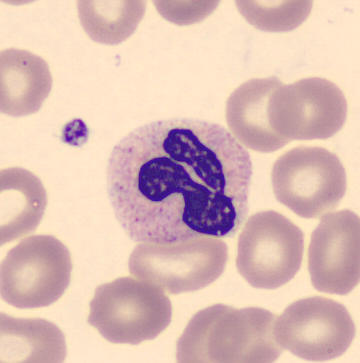Impression → neutrophil (segmented).

Acquisition: Peripheral blood smear.